Image size 250×250 · bone marrow aspirate smear.
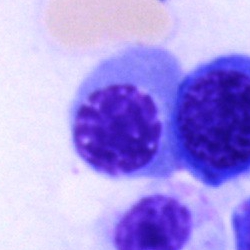Classification = nucleated red blood cell.